Bone marrow smear: 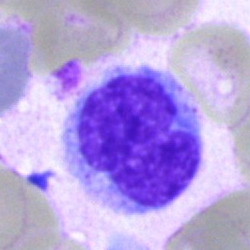
Specimen: bone marrow aspirate smear.
Morphological class: metamyelocyte.
Lineage: myeloid.